Bone marrow smear — 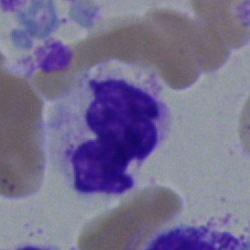Morphological class = neutrophil (segmented).